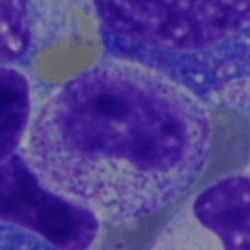

Cell type = metamyelocyte.